Bone marrow smear — 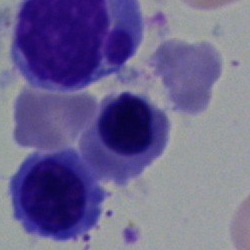Showing a nucleated red cell.